40× oil immersion; bone marrow aspirate smear; May-Grünwald-Giemsa/Pappenheim stain:
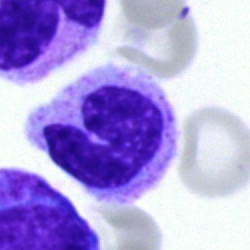

Band neutrophil.